Bone marrow aspirate smear: 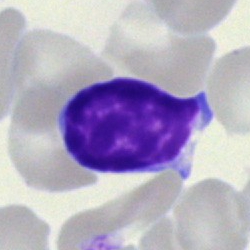
Morphological class: lymphocyte.